Single-cell crop; bone marrow aspirate smear; 250×250.
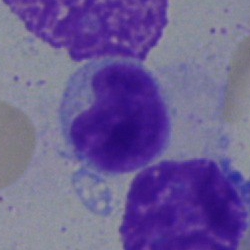{"cell_type": "lymphocyte"}